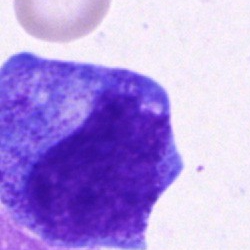 Bone marrow aspirate smear, cell at the center — promyelocyte.